Brightfield microscopy, 40× oil immersion; MGG-stained; bone marrow aspirate smear:
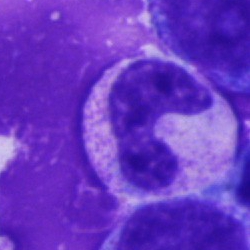 The cell shown is a band-form neutrophil.